Bone marrow smear — 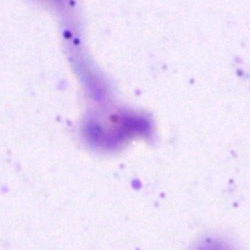
The cell shown is an artefact.